Bone marrow smear · cropped around one cell · May-Grünwald-Giemsa stain — 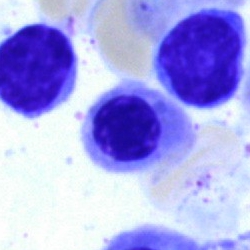

Impression → normoblast.